Bone marrow aspirate smear: 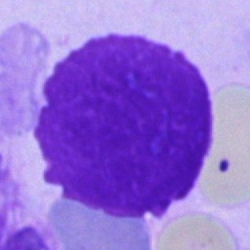

This is an artefact.